Bone marrow aspirate smear; field centered on one cell: 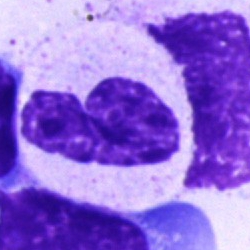

Cell at the center identified as a polymorphonuclear neutrophil.